Bone marrow smear:
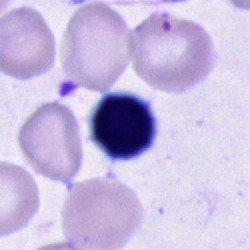
Showing an unidentifiable cell.